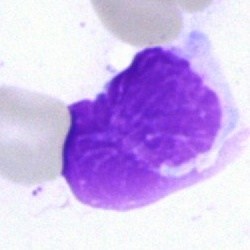

Cell — artifact.